Bone marrow smear: 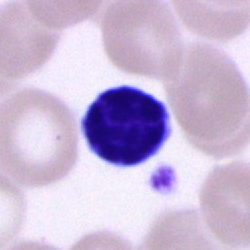Q: What type of cell is this?
A: It is a lymphocyte.